Bone marrow smear · Pappenheim-stained · cell of interest centered in the field:
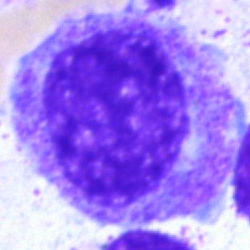Classification = myelocyte.